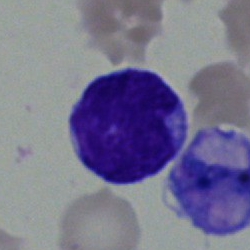 Cell at the center identified as a lymphocyte.